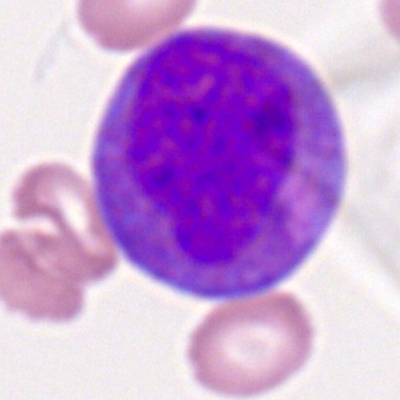 The cell shown is a progranulocyte.